40× oil immersion; bone marrow smear:
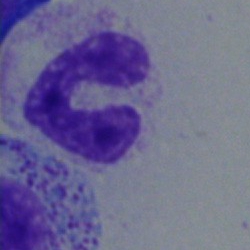{"cell_type": "neutrophil (band)", "lineage": "myeloid"}